Bone marrow aspirate smear.
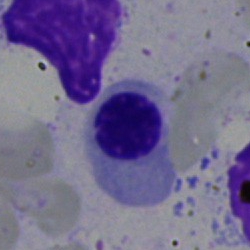

An erythroblast.